Bone marrow aspirate smear: 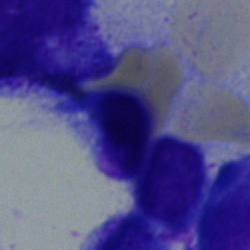
The cell type is normoblast.